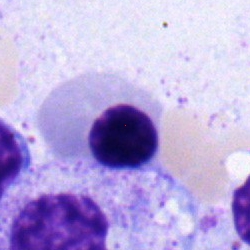 A nucleated red blood cell on a bone marrow smear.